Bone marrow aspirate smear
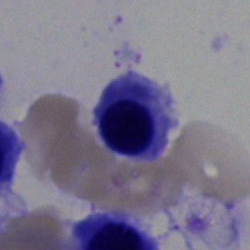

{"cell_type": "nucleated red cell"}